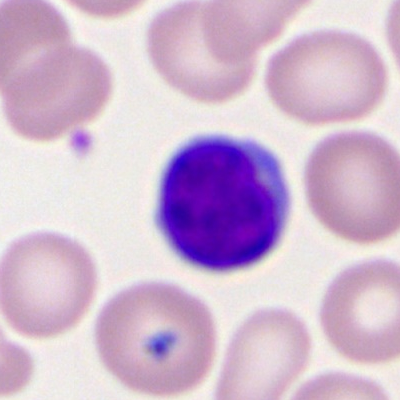
Q: Which cell type is shown here?
A: Lymphocyte.